Bone marrow aspirate smear · single-cell crop · 250×250: 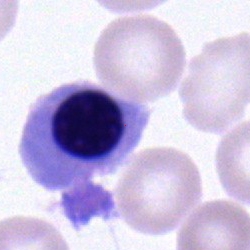Q: What is shown here?
A: A nucleated red blood cell.